Bone marrow smear:
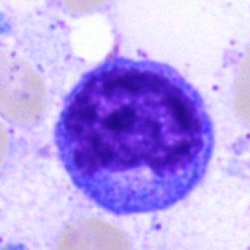 Morphology — progranulocyte.